Cell of interest centered in the field · peripheral blood film · Romanowsky stain — 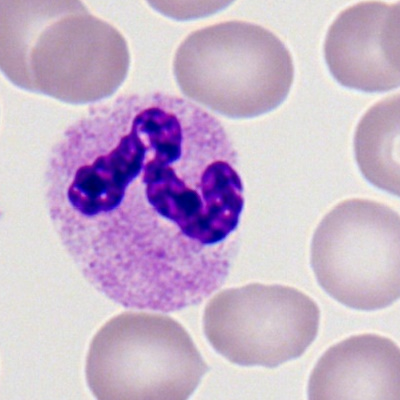Q: What is shown here?
A: Segmented neutrophil.